Peripheral blood smear: 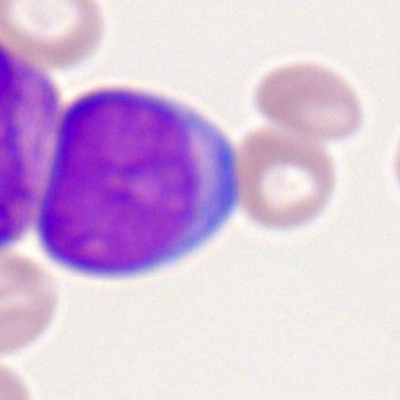Classification — myeloid blast.